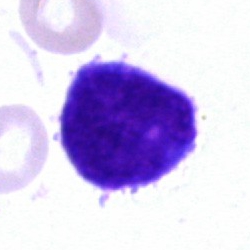
Morphology → blast.